Peripheral blood smear: 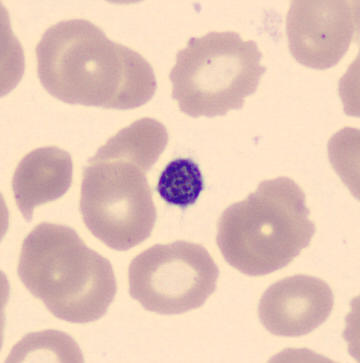
This is a platelet.